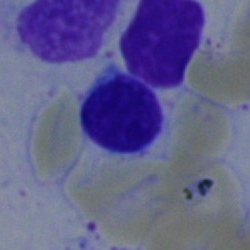 Morphology consistent with a lymphocyte.